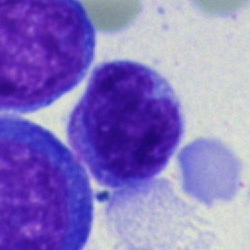 Specimen: bone marrow smear.
Classification: blast.